Pappenheim-stained. Bone marrow aspirate smear
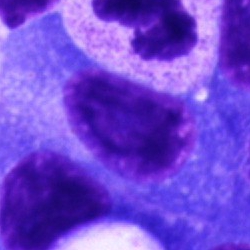Morphological class = plasmacyte.